Bone marrow aspirate smear. 40× objective, oil immersion: 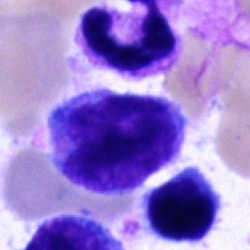
A blast.